May-Grünwald-Giemsa stain; bone marrow smear.
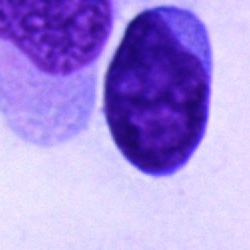Blast.